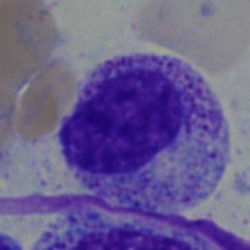 A myelocyte.